250 by 250 pixels; bone marrow aspirate smear: 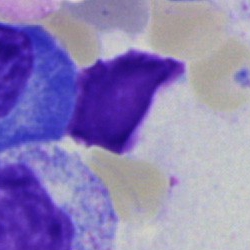
This is an artifact.